Bone marrow aspirate smear — 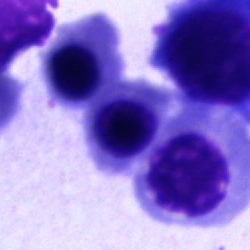

Q: What type of cell is this?
A: Normoblast.